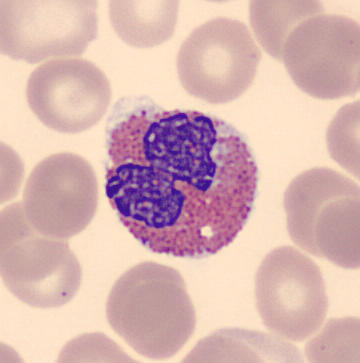
Peripheral blood film. Cell type: eosinophilic granulocyte.